Bone marrow smear: 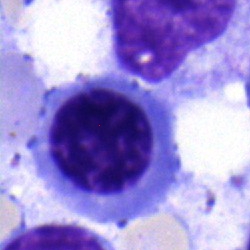

Morphological class — normoblast.